Peripheral blood film
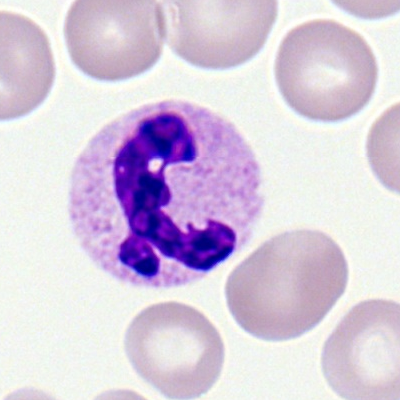

Morphological class: polymorphonuclear neutrophil.